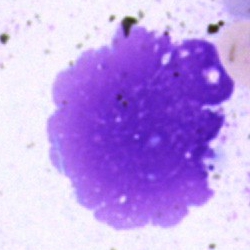This is an artifact.